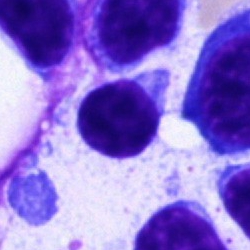

Cell: lymphocyte.